Bone marrow aspirate smear — 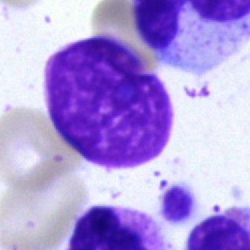
Cell type: artefact.